Bone marrow aspirate smear. Single-cell crop. May-Grünwald-Giemsa/Pappenheim stain.
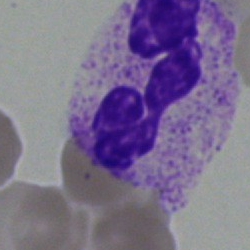

Segmented neutrophil.